May-Grünwald-Giemsa stain · bone marrow smear.
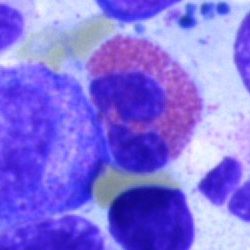
Eosinophilic granulocyte.